Bone marrow smear: 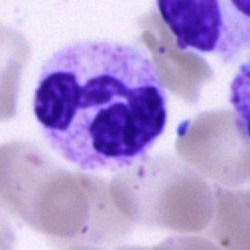
Q: What is the morphological classification of this cell?
A: This is a neutrophil (segmented).